250×250. Bone marrow smear
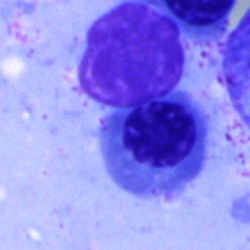
Q: What is shown here?
A: A nucleated red blood cell.